40× objective, oil immersion; bone marrow smear — 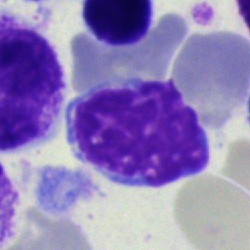Cell type = artifact.